Bone marrow aspirate smear:
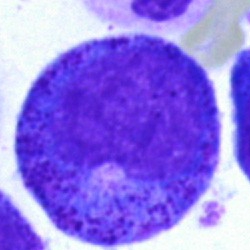 Specimen: bone marrow smear.
Morphological class: progranulocyte.
Lineage: myeloid.